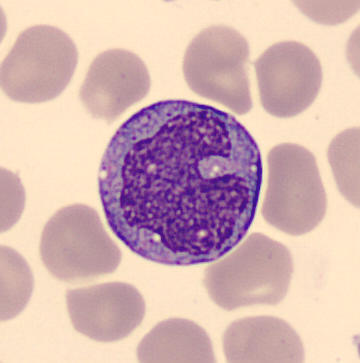Impression — monocyte. Automated cell imaging (CellaVision DM96). Peripheral blood smear.